Bone marrow smear · May-Grünwald-Giemsa/Pappenheim stain:
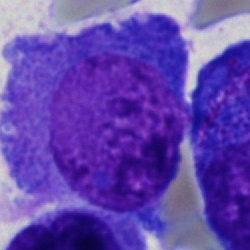
Cell — plasmacyte.